Bone marrow aspirate smear. 250×250
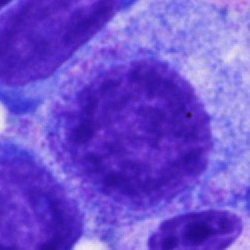 Cell at the center identified as a promyelocyte.